250 by 250 pixels. Bone marrow aspirate smear.
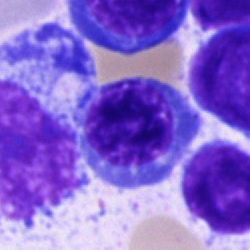

Morphological class: nucleated red blood cell.